May-Grünwald-Giemsa/Pappenheim stain. Bone marrow aspirate smear — 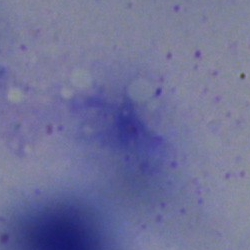Showing an artefact.